Bone marrow smear. MGG-stained.
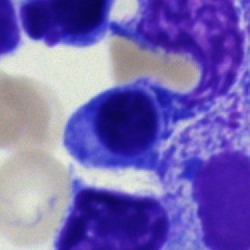
Cell type — normoblast.